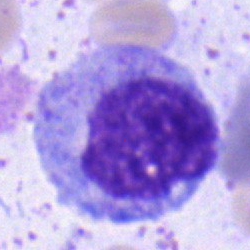
Specimen: bone marrow smear.
Classification: myelocyte.
Lineage: myeloid.